Peripheral blood film: 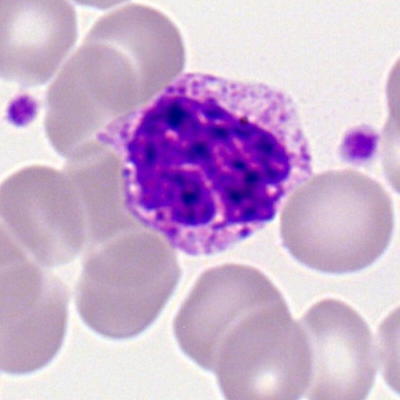Q: Identify the cell.
A: A basophil.